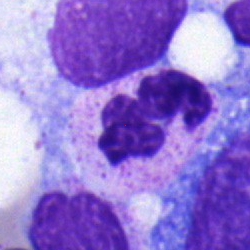
Cell: neutrophil (segmented).